Bone marrow aspirate smear.
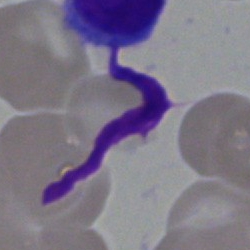
Morphological class — artefact.